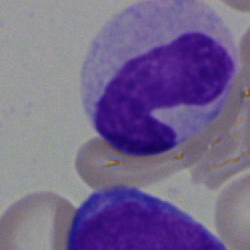 Specimen: bone marrow aspirate smear.
Classification: neutrophil (band).